Bone marrow smear. Brightfield microscopy, 40× oil immersion: 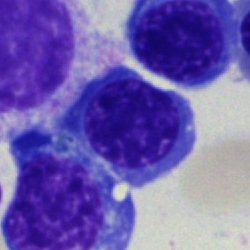

Q: What cell is this?
A: It is a normoblast.